Bone marrow aspirate smear — 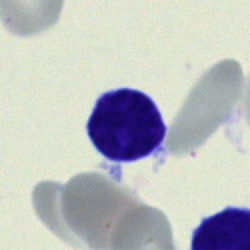Classification = lymphocyte.